40× oil immersion · bone marrow smear
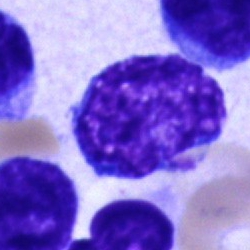
{"cell_type": "blast cell"}